Bone marrow smear: 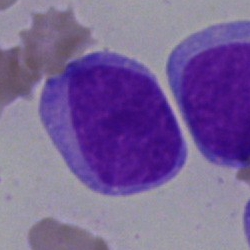

Morphology — blast.